Bone marrow aspirate smear. Cropped around one cell. 40× objective, oil immersion — 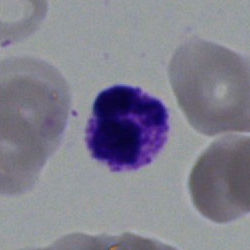
Showing a polymorphonuclear neutrophil.